Bone marrow smear — 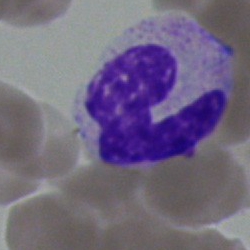
Q: What is the morphological classification of this cell?
A: A band-form neutrophil.